Bone marrow aspirate smear.
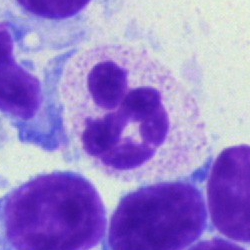

Q: Identify the cell.
A: This is a neutrophil (segmented).